Bone marrow aspirate smear.
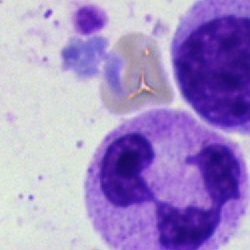 A segmented neutrophil.